Bone marrow aspirate smear.
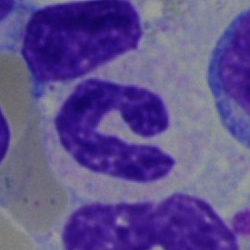 Q: What cell is this?
A: This is a band neutrophil.